Bone marrow smear: 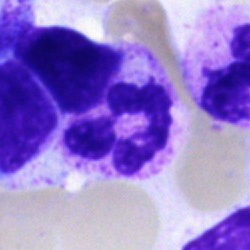 Cell: polymorphonuclear neutrophil.